Bone marrow aspirate smear; 250×250 — 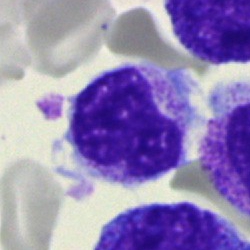

Stab cell.